Bone marrow aspirate smear.
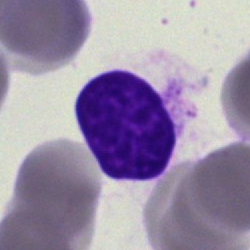 Classification — artefact.